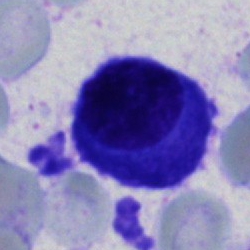 Q: What is shown here?
A: Plasmacyte.